Bone marrow aspirate smear — 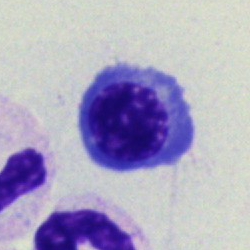Q: Identify the cell.
A: A nucleated red blood cell.